May-Grünwald-Giemsa/Pappenheim stain; 250×250 px; bone marrow smear
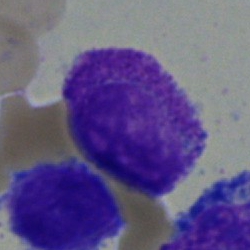

Showing a blast cell.